Bone marrow smear
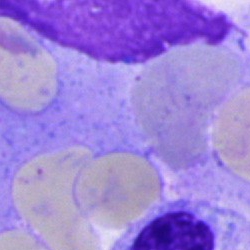 Q: What is shown here?
A: Artefact.